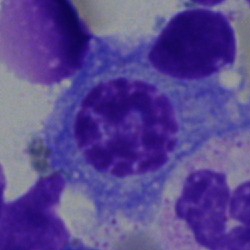
Morphology — plasmacyte.